Cropped around one cell; brightfield, 40× oil-immersion objective; bone marrow smear — 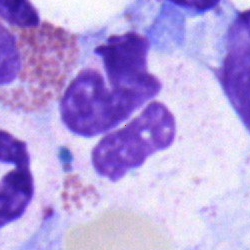

This is a neutrophil (segmented).